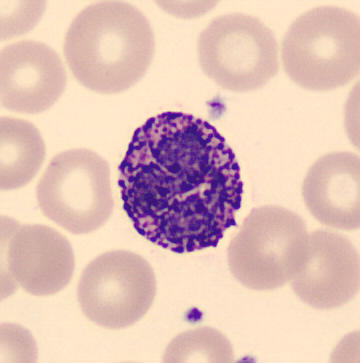Morphology consistent with a basophilic granulocyte.

Image: Peripheral blood film.